40× oil immersion. Bone marrow smear: 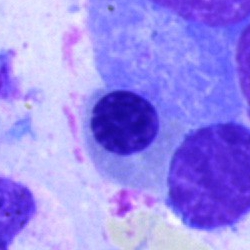Morphological class: erythroblast.